Cropped around one cell. Peripheral blood smear. 100× objective, oil immersion
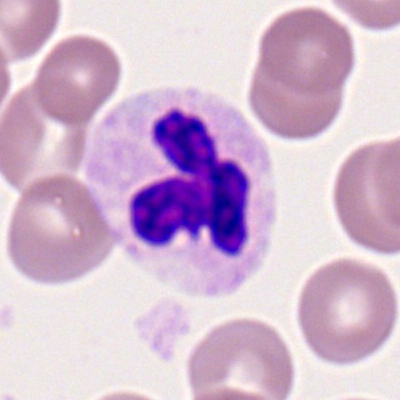Morphological class = polymorphonuclear neutrophil.